Bone marrow aspirate smear · MGG-stained — 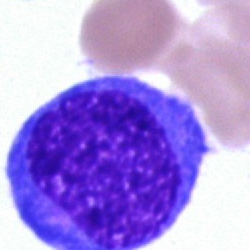
{"cell_type": "normoblast"}